Bone marrow smear — 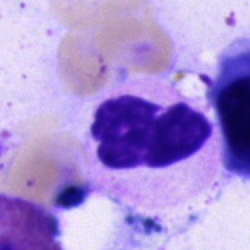 A neutrophil (segmented).